Bone marrow smear
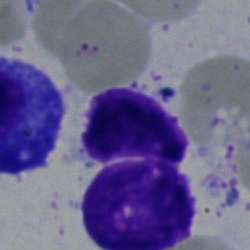

Artifact.